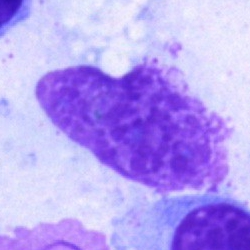 Artifact.